Bone marrow smear: 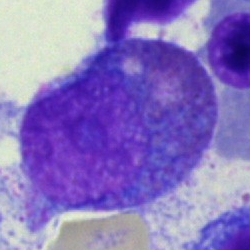An eosinophilic granulocyte.